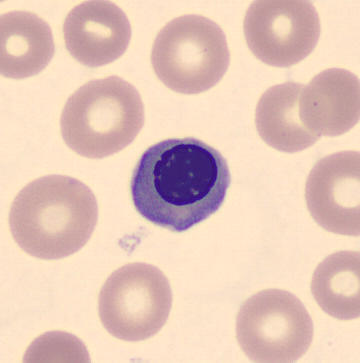 Morphology → nucleated red blood cell. Acquisition: Peripheral blood film.